Bone marrow smear: 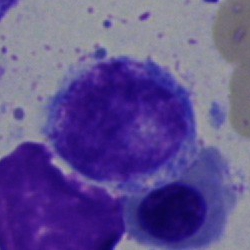

Morphology → monocyte.